40× objective, oil immersion. Bone marrow aspirate smear
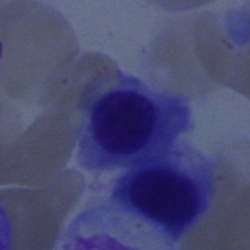
Cell type: nucleated red blood cell.